250 by 250 pixels. 40× objective, oil immersion. Bone marrow smear — 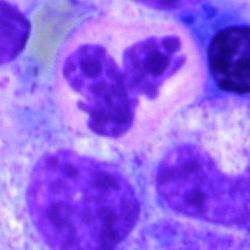
Q: What type of cell is this?
A: A polymorphonuclear neutrophil.